Bone marrow smear:
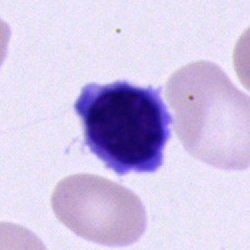Showing an erythroblast.